Bone marrow aspirate smear: 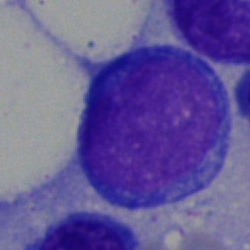Cell type = pronormoblast.